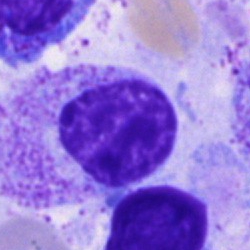
Myelocyte.